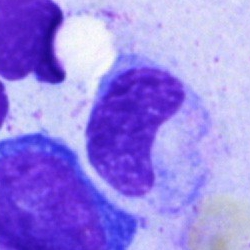Cell at the center identified as a band neutrophil.